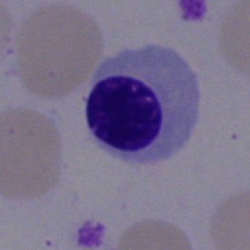
Q: What is the morphological classification of this cell?
A: A nucleated red cell.